250 by 250 pixels. Pappenheim-stained. Bone marrow aspirate smear
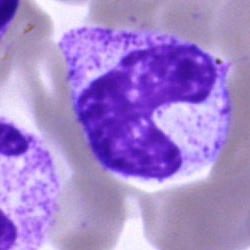
Morphology consistent with a band-form neutrophil.